May-Grünwald-Giemsa stain · bone marrow aspirate smear — 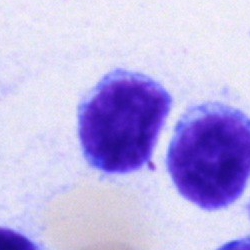
Morphology consistent with a lymphocyte.